Bone marrow smear; field centered on one cell
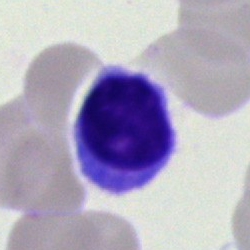

{"cell_type": "lymphocyte"}